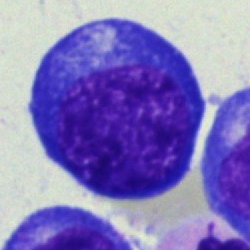Showing a nucleated red blood cell.